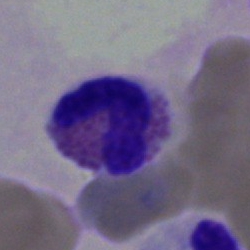

The cell is eosinophil.